Bone marrow smear. 250 by 250 pixels — 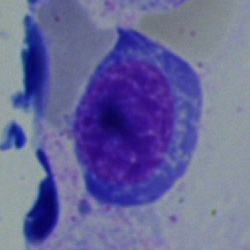 The cell shown is a proerythroblast.